Bone marrow smear — 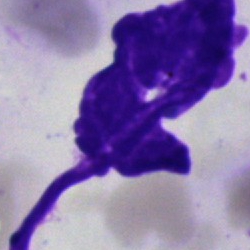Specimen: bone marrow smear.
Cell: artifact.